Bone marrow aspirate smear — 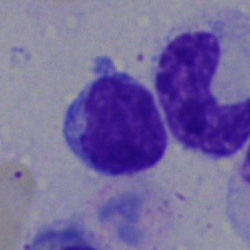

Specimen: bone marrow aspirate smear.
Classification: lymphocyte.
Lineage: lymphoid.